40× oil immersion · bone marrow aspirate smear · single-cell crop
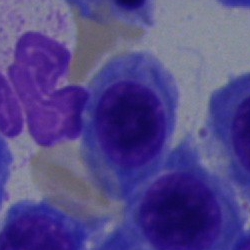
Specimen: bone marrow smear.
Cell type: normoblast.
Lineage: erythroid.